Bone marrow smear. May-Grünwald-Giemsa/Pappenheim stain. Cropped around one cell: 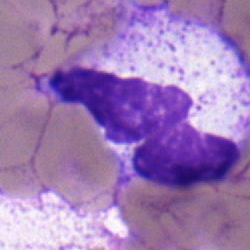

The cell type is stab cell.